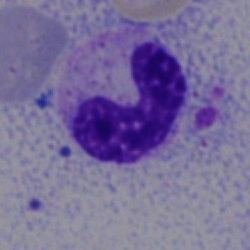Cell type = neutrophil (band).